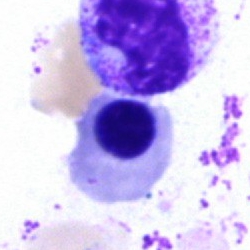Morphology consistent with a nucleated red blood cell.